Bone marrow aspirate smear — 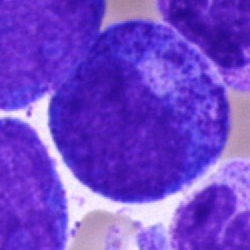 Specimen: bone marrow smear.
Classification: progranulocyte.
Lineage: myeloid.